MGG-stained; bone marrow aspirate smear.
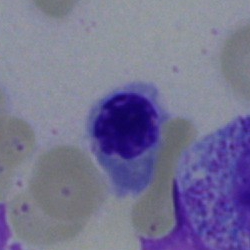

Q: What type of cell is this?
A: A nucleated red cell.